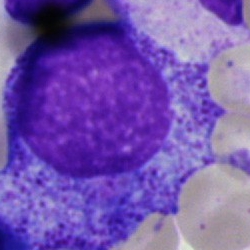

Morphological class — promyelocyte.